Bone marrow smear · field centered on one cell · Pappenheim-stained
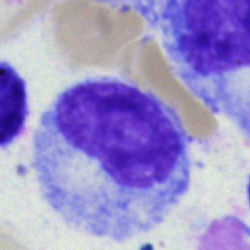 Classification = myelocyte.